250 by 250 pixels; bone marrow aspirate smear: 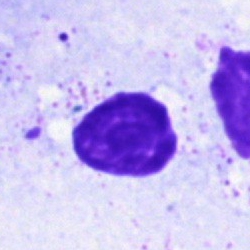 {"cell_type": "artefact"}